Bone marrow aspirate smear. 40× objective, oil immersion
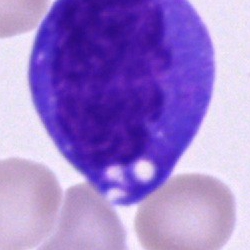
Cell type — monocyte.